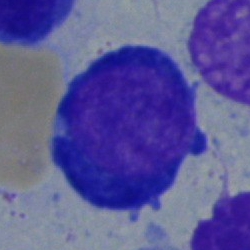Morphology — pronormoblast.